Bone marrow smear — 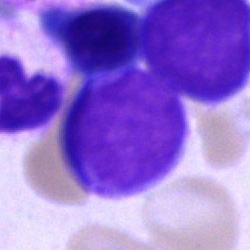

Cell type — blast cell.